Image size 250×250; bone marrow aspirate smear: 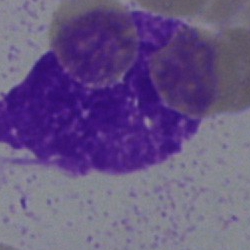Specimen: bone marrow smear.
Classification: artifact.